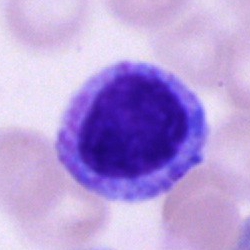

This is a myelocyte.